May-Grünwald-Giemsa/Pappenheim stain; bone marrow smear; single-cell crop:
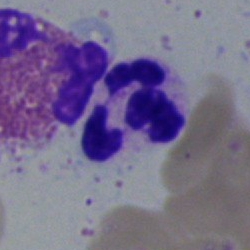 Specimen: bone marrow smear.
Cell: neutrophil (segmented).
Lineage: myeloid.